Bone marrow aspirate smear — 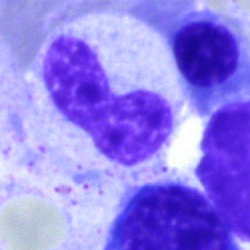 Q: What type of cell is this?
A: Neutrophil (band).